Bone marrow aspirate smear:
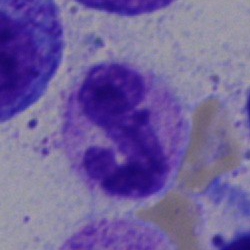

The cell type is segmented neutrophil.